250 by 250 pixels; May-Grünwald-Giemsa stain; bone marrow aspirate smear
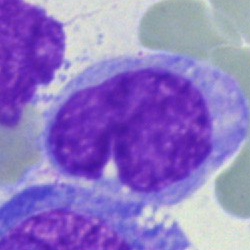Q: What cell is this?
A: This is a monocyte.